Bone marrow aspirate smear:
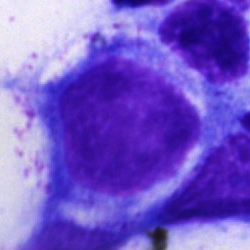
Morphology consistent with a blast.